Bone marrow aspirate smear. 40× oil immersion — 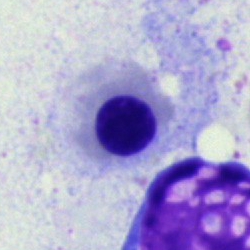 The cell type is erythroblast.